Single-cell crop. Bone marrow aspirate smear:
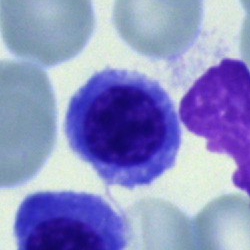Cell: nucleated red cell.